Bone marrow smear.
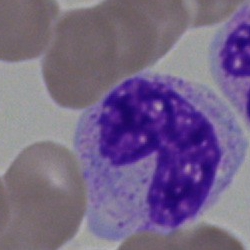
Q: What cell is this?
A: A band-form neutrophil.